Bone marrow aspirate smear — 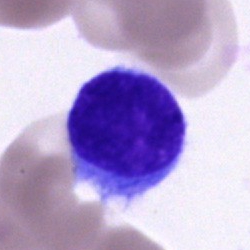
Q: What is the morphological classification of this cell?
A: An unidentifiable cell.